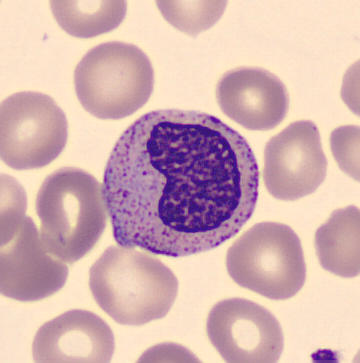 Impression → metamyelocyte.

Image: Peripheral blood smear. Cropped around one cell.